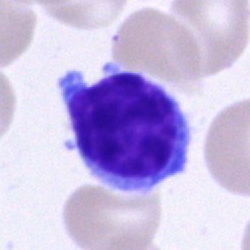Q: What type of cell is this?
A: A lymphocyte.